Peripheral blood smear
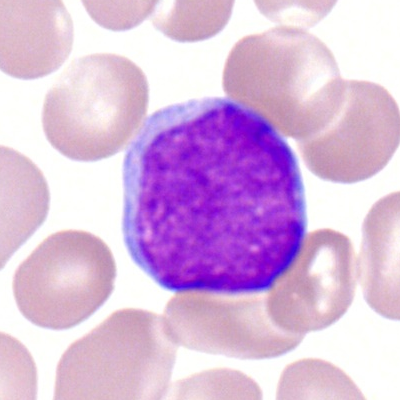 Specimen: peripheral blood smear.
Classification: myeloblast.
Lineage: myeloid.